Bone marrow aspirate smear
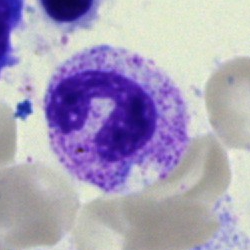
This is a neutrophil (band).